Bone marrow smear:
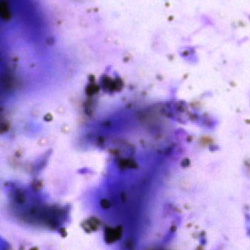 Specimen: bone marrow smear.
Classification: artifact.